Bone marrow smear — 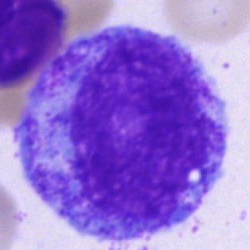The cell type is promyelocyte.